Bone marrow smear:
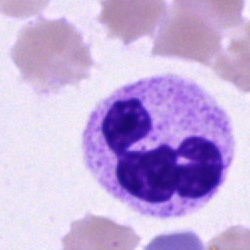 The classification is neutrophil (segmented).